Bone marrow aspirate smear. Single-cell crop: 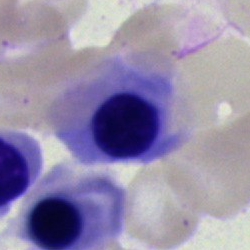

{"cell_type": "nucleated red cell", "lineage": "erythroid"}